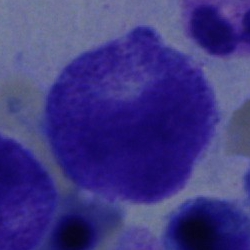

Cell at the center identified as a progranulocyte.